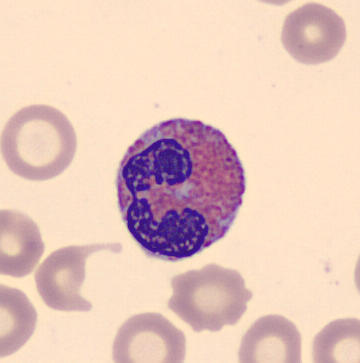
Impression → eosinophil.